Bone marrow smear
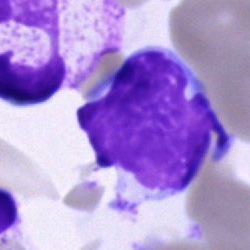 Morphology consistent with a lymphocyte.